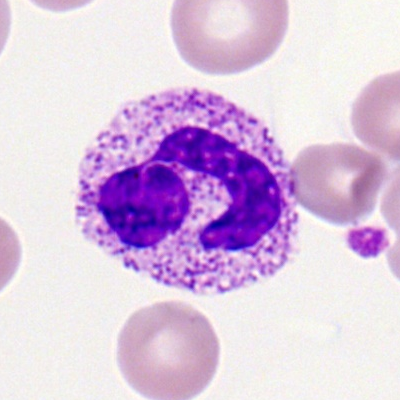Classification — polymorphonuclear neutrophil.